Field centered on one cell; Pappenheim-stained; bone marrow aspirate smear: 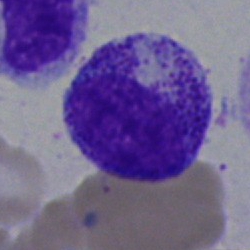 Specimen: bone marrow aspirate smear.
Cell: myelocyte.
Lineage: myeloid.